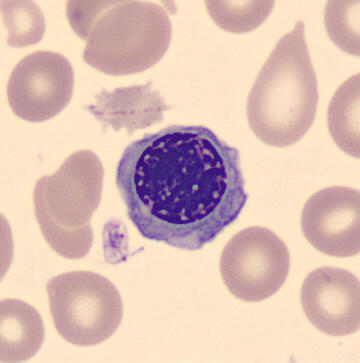 Image: Peripheral blood film · imaged on a CellaVision DM96 analyser · cell of interest centered in the field. Impression → erythroblast.